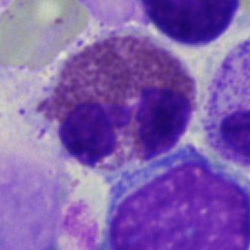

The cell is eosinophilic granulocyte.